MGG-stained; bone marrow smear.
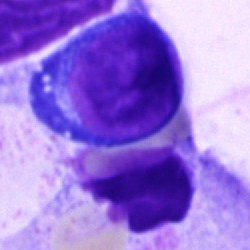 Morphology → proerythroblast.